Bone marrow aspirate smear. 250×250. 40× oil immersion — 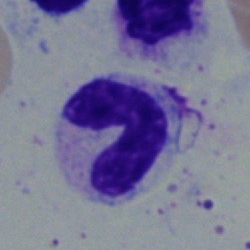
Specimen: bone marrow smear.
Cell type: band neutrophil.
Lineage: myeloid.